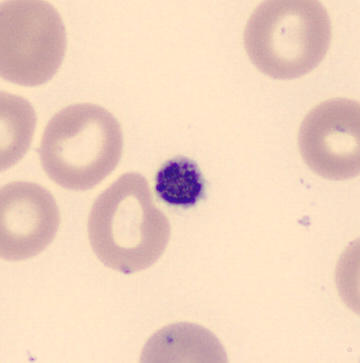

Q: What is shown here?
A: A platelet.